40× oil immersion; bone marrow aspirate smear.
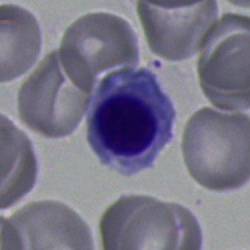
Erythroblast.